Image size 250×250 · 40× oil immersion · bone marrow smear:
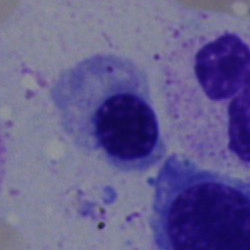 Showing a normoblast.